Brightfield microscopy, 40× oil immersion; bone marrow aspirate smear
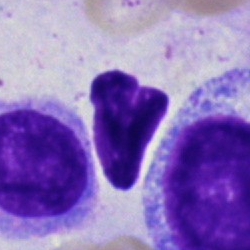

Cell type — artifact.